Peripheral blood film. Cell of interest centered in the field:
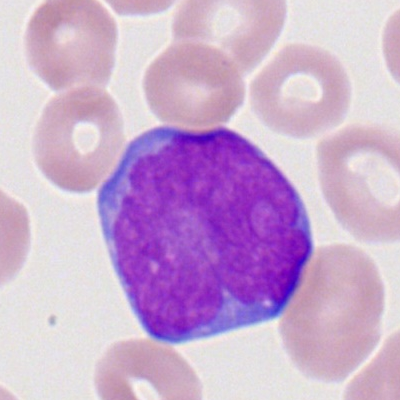Showing a myeloid blast.